Field centered on one cell · May-Grünwald-Giemsa stain · bone marrow smear: 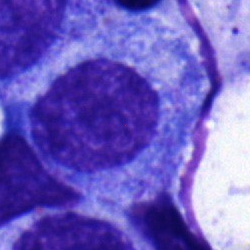
Q: What is the morphological classification of this cell?
A: It is a promyelocyte.